250×250 px · bone marrow aspirate smear · single-cell crop — 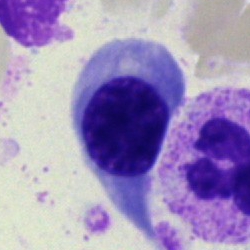
The morphological class is erythroblast.